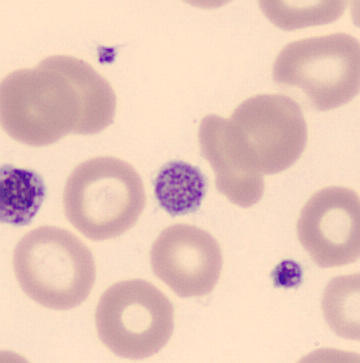 Impression → platelet (thrombocyte).